Bone marrow smear:
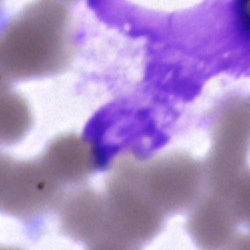Q: What is shown here?
A: An artefact.